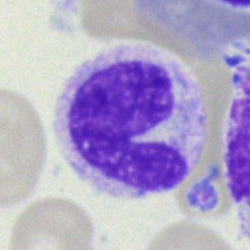 Specimen: bone marrow smear.
Classification: band-form neutrophil.
Lineage: myeloid.